Bone marrow smear: 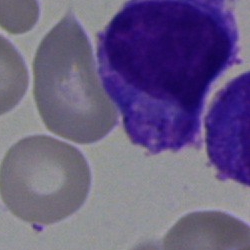 Specimen: bone marrow smear.
Morphological class: blast.